Bone marrow aspirate smear: 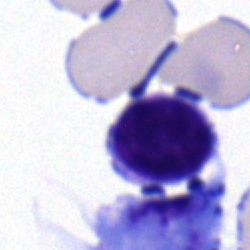
The cell shown is a lymphocyte.